Bone marrow smear
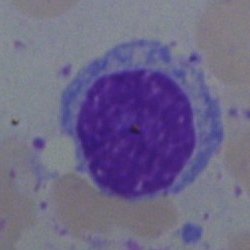Q: What type of cell is this?
A: A lymphocyte.